Bone marrow smear
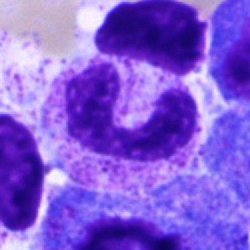

The morphological class is neutrophil (segmented).